Bone marrow aspirate smear; 250 by 250 pixels — 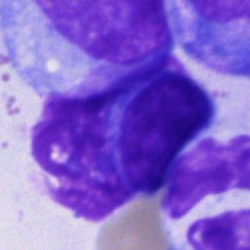

The cell type is unidentifiable cell.